Single-cell crop; bone marrow smear.
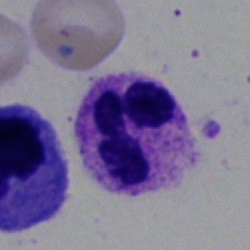 The cell is segmented neutrophil.